250×250 · bone marrow aspirate smear:
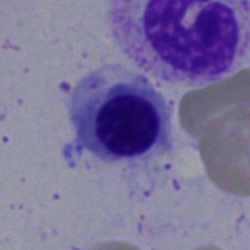

Morphological class: nucleated red blood cell.